Bone marrow smear. Field centered on one cell. May-Grünwald-Giemsa/Pappenheim stain — 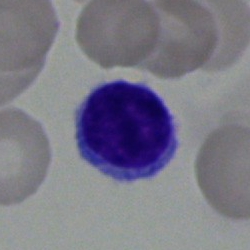
The cell shown is a lymphocyte.